Bone marrow aspirate smear — 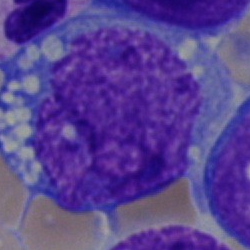 The cell shown is a blast.